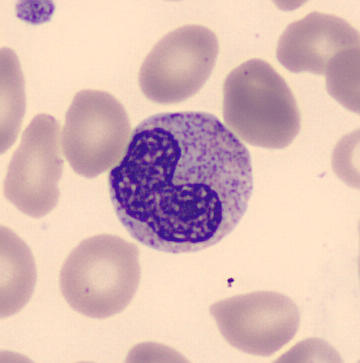 Classification = metamyelocyte.